Bone marrow aspirate smear — 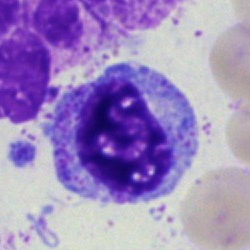

{"cell_type": "myelocyte", "lineage": "myeloid"}